Bone marrow smear:
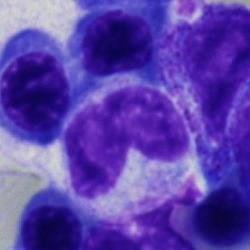Cell — band-form neutrophil.